Field centered on one cell; bone marrow smear — 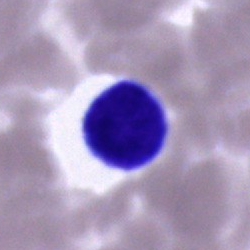 Impression — unidentifiable cell.